Cropped around one cell. Bone marrow aspirate smear: 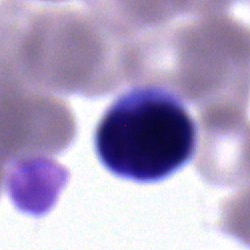Q: What cell is this?
A: This is a lymphocyte.